250×250. Bone marrow aspirate smear — 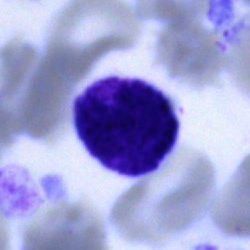 Q: What type of cell is this?
A: A lymphocyte.